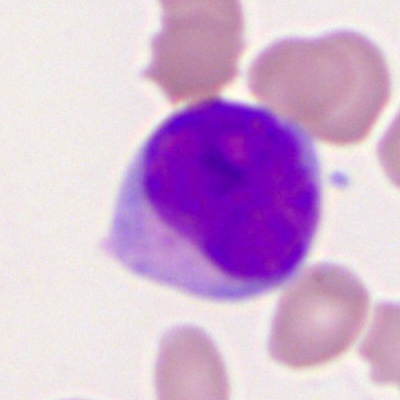
Specimen: peripheral blood film.
Cell: myeloblast.
Lineage: myeloid.